Image size 250×250; bone marrow smear: 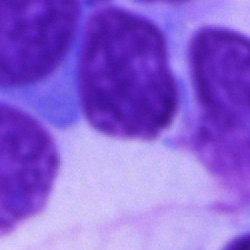

An unidentifiable cell.